250×250. Bone marrow smear
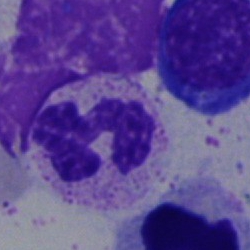

Specimen: bone marrow smear.
Cell: neutrophil (segmented).
Lineage: myeloid.